Bone marrow aspirate smear — 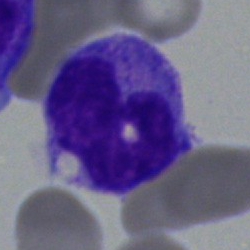

{"cell_type": "monocyte", "lineage": "myeloid"}